Bone marrow smear: 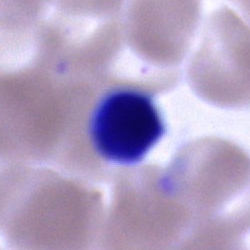Unidentifiable cell.